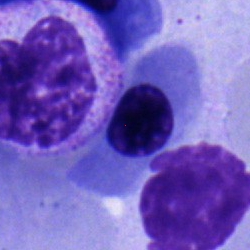Specimen: bone marrow smear.
Classification: erythroblast.
Lineage: erythroid.